Bone marrow smear.
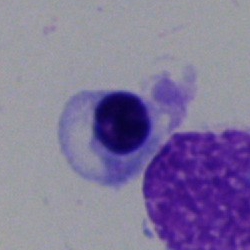

Cell type: normoblast.